Bone marrow aspirate smear:
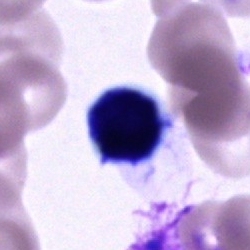
Q: What is the morphological classification of this cell?
A: It is an unidentifiable cell.